Bone marrow smear. Cropped around one cell.
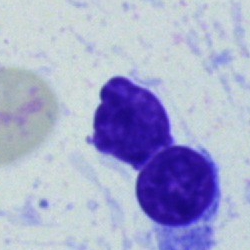

Morphological class: lymphocyte.